40× oil immersion; bone marrow smear; Pappenheim-stained
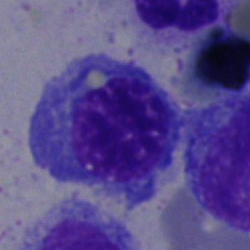

Q: Which cell type is shown here?
A: An erythroblast.